Bone marrow aspirate smear. MGG-stained:
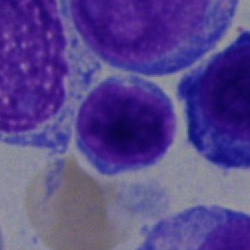
Morphology consistent with a lymphocyte.